Bone marrow smear — 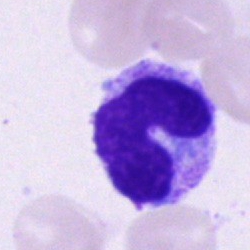
{"cell_type": "band neutrophil", "lineage": "myeloid"}